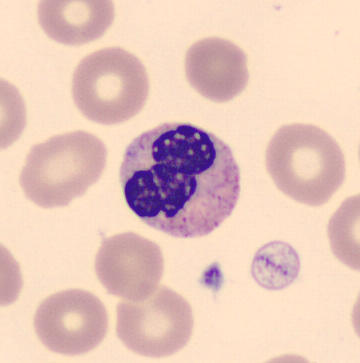
Impression → band neutrophil.

Acquisition: Peripheral blood smear; May Grünwald-Giemsa stain.